Field centered on one cell · MGG-stained · bone marrow smear:
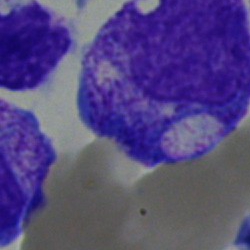 Cell = progranulocyte.